Peripheral blood smear — 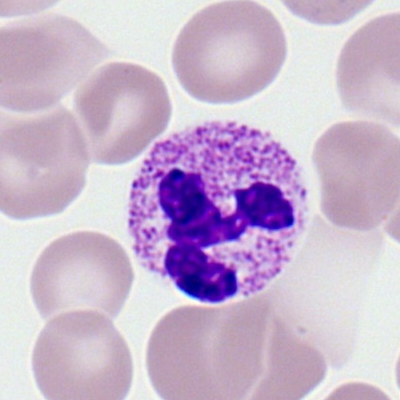

Morphology consistent with a polymorphonuclear neutrophil.